Bone marrow smear: 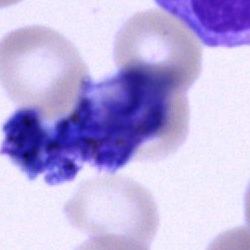Specimen: bone marrow aspirate smear.
Cell type: artefact.